Bone marrow aspirate smear.
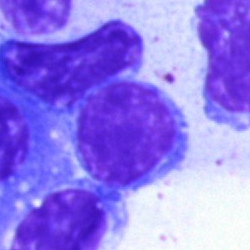

The cell shown is a lymphocyte.